Bone marrow aspirate smear — 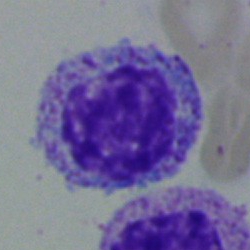

Showing a myelocyte.